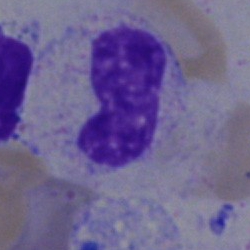
Specimen: bone marrow smear.
Classification: band neutrophil.
Lineage: myeloid.